Bone marrow aspirate smear.
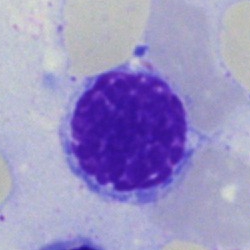Cell at the center identified as a normoblast.